250×250 px; bone marrow smear; 40× oil immersion — 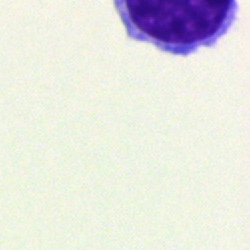Q: What is shown here?
A: An artifact.